Brightfield microscopy, 40× oil immersion · bone marrow smear
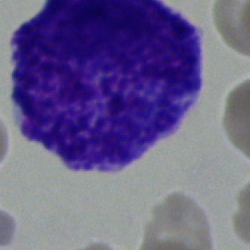

Classification — blast cell.